Bone marrow aspirate smear
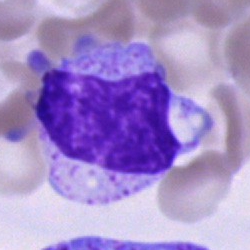

Morphology consistent with an unidentifiable cell.